Bone marrow aspirate smear. Single-cell crop. 40× objective, oil immersion
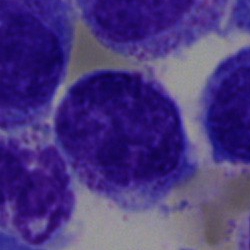

Q: What is shown here?
A: It is a blast cell.